Bone marrow aspirate smear; Pappenheim-stained
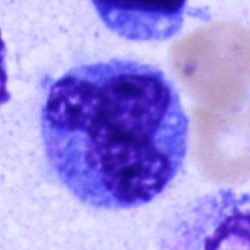

Q: What is shown here?
A: Monocyte.